Bone marrow aspirate smear. Brightfield, 40× oil-immersion objective: 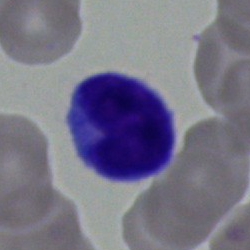

Morphology consistent with a lymphocyte.